Bone marrow aspirate smear · 40× oil immersion
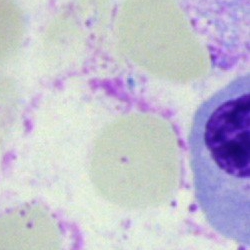
Impression → artefact.